Bone marrow aspirate smear — 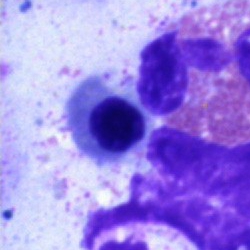
Q: What type of cell is this?
A: This is an erythroblast.